250 by 250 pixels · bone marrow smear: 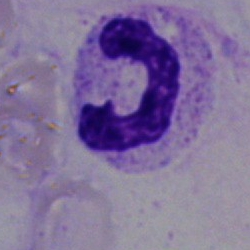

The cell shown is a segmented neutrophil.